Bone marrow smear — 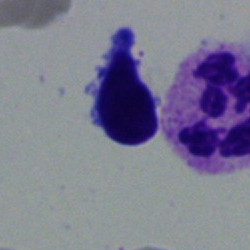
Lymphocyte.